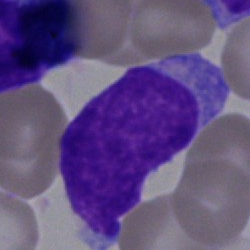
Cell type = blast.